May-Grünwald-Giemsa stain. Bone marrow smear
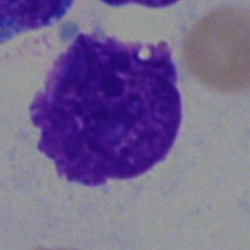The morphological class is artefact.